Bone marrow smear · cropped around one cell · 250×250 px.
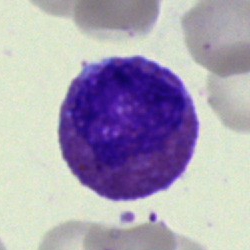
The cell type is eosinophil.